Bone marrow aspirate smear:
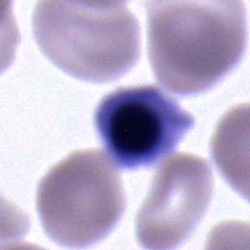

Morphological class — nucleated red cell.